Bone marrow smear · May-Grünwald-Giemsa/Pappenheim stain: 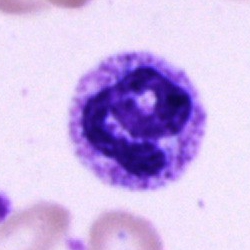 Impression → segmented neutrophil.